Bone marrow smear
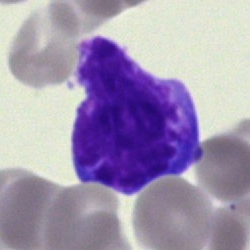

Q: What cell is this?
A: This is a blast.